Peripheral blood smear; Romanowsky-stained
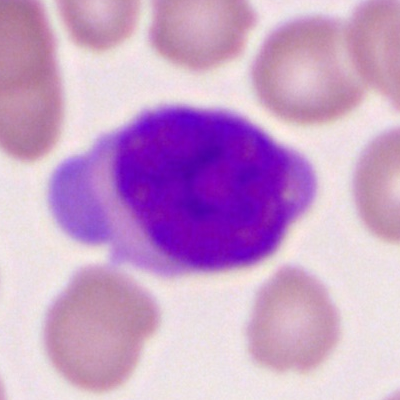
Showing a myeloblast.